Bone marrow aspirate smear. MGG-stained.
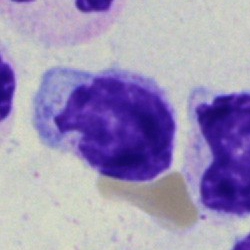
Specimen: bone marrow smear.
Cell: lymphocyte.